Bone marrow aspirate smear; Pappenheim-stained: 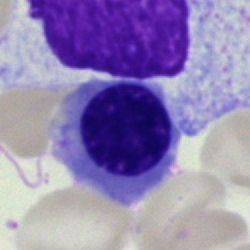The cell shown is an erythroblast.